Bone marrow smear
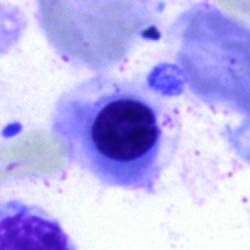The cell type is erythroblast.